Bone marrow smear
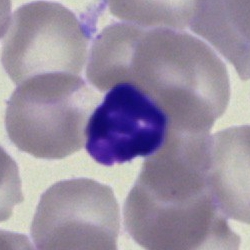Morphology consistent with an artefact.